Single-cell crop · bone marrow smear — 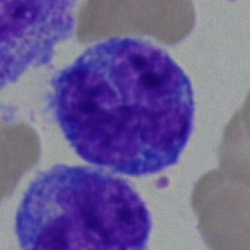 Q: What is the morphological classification of this cell?
A: This is a monocyte.